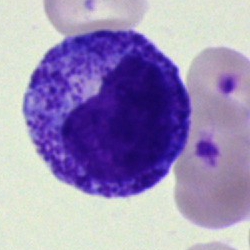
Bone marrow aspirate smear, cell at the center — promyelocyte.